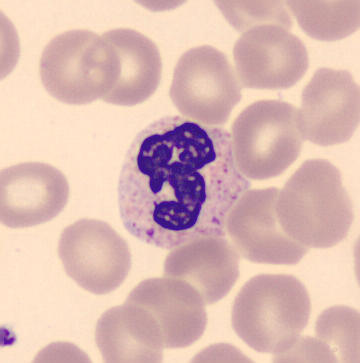Acquisition: Peripheral blood film.

Cell: segmented neutrophil.